Bone marrow smear — 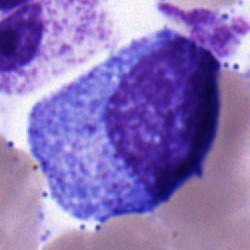 Q: What type of cell is this?
A: It is a myelocyte.